Bone marrow smear:
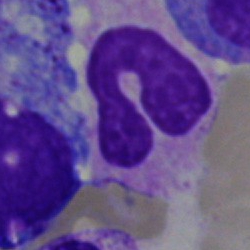
Q: What type of cell is this?
A: Band neutrophil.